May-Grünwald-Giemsa/Pappenheim stain; bone marrow smear:
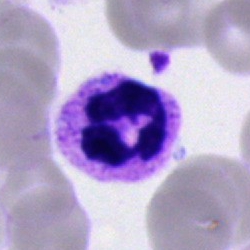
Q: What is the morphological classification of this cell?
A: A polymorphonuclear neutrophil.